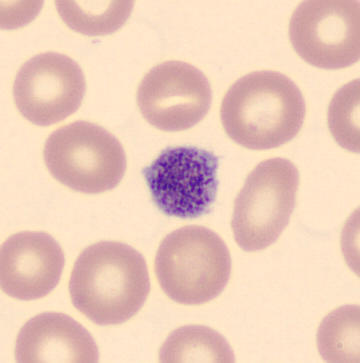

Preparation: Peripheral blood film.
Classification — platelet (thrombocyte).